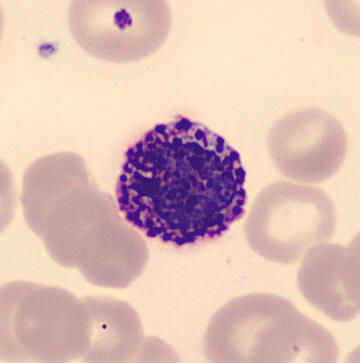

Acquisition: Peripheral blood smear; May-Grünwald-Giemsa-stained. Identified as a basophil.